Bone marrow smear. 250×250
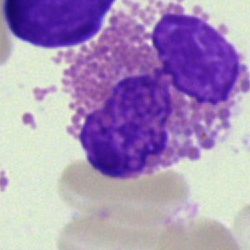

The cell shown is an eosinophilic granulocyte.